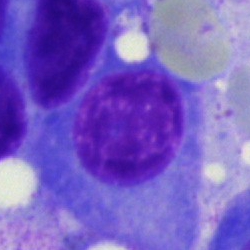Q: What is the morphological classification of this cell?
A: Plasma cell.